Bone marrow smear
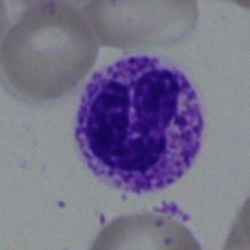 This is a polymorphonuclear neutrophil.